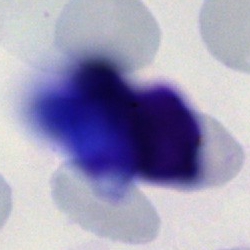The morphological class is unidentifiable cell.